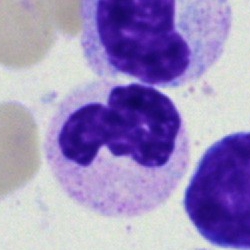 Bone marrow aspirate smear, cell at the center — segmented neutrophil.